Bone marrow smear; field centered on one cell
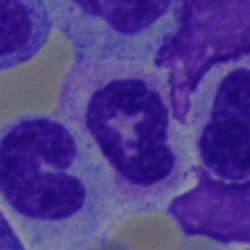Polymorphonuclear neutrophil.